250 by 250 pixels · bone marrow aspirate smear
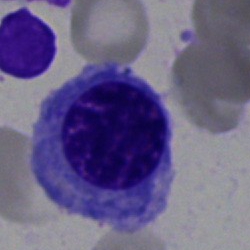Cell = erythroblast.